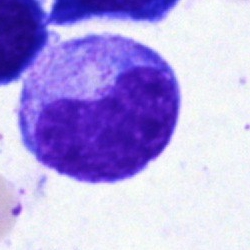Morphology — metamyelocyte.